Bone marrow smear.
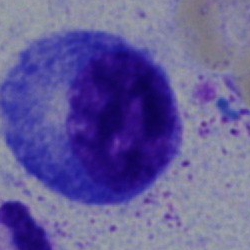

This is a progranulocyte.